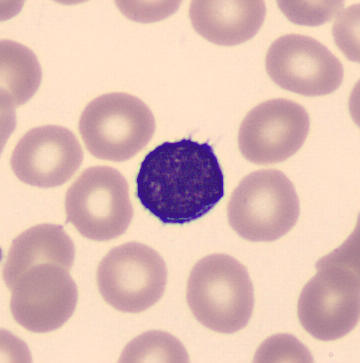 Peripheral blood smear; 360 by 363 pixels. The cell shown is a lymphocyte.